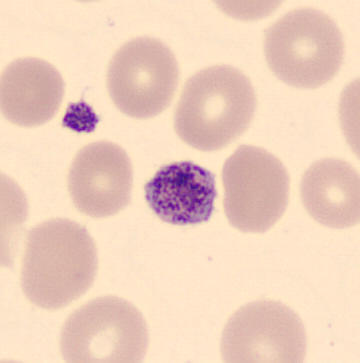

Identified as a platelet (thrombocyte).